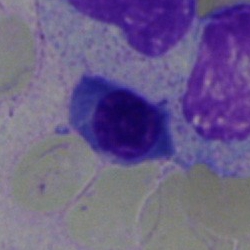
This is a normoblast.